Peripheral blood smear
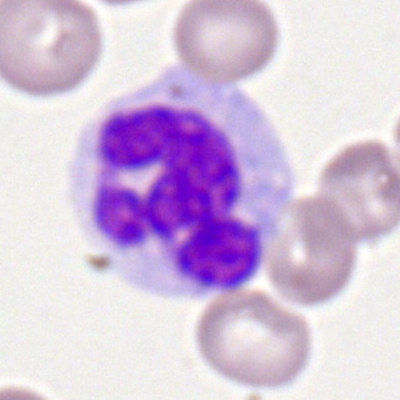 This is a monocyte.